Bone marrow smear
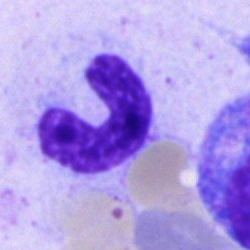Specimen: bone marrow smear.
Classification: stab cell.
Lineage: myeloid.